Bone marrow smear: 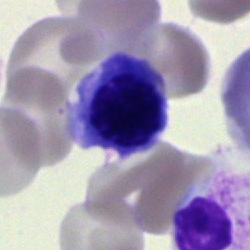 Erythroblast.